Bone marrow smear. 40× objective, oil immersion
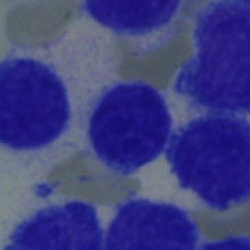

Q: Identify the cell.
A: Lymphocyte.